250 by 250 pixels; bone marrow aspirate smear; May-Grünwald-Giemsa/Pappenheim stain:
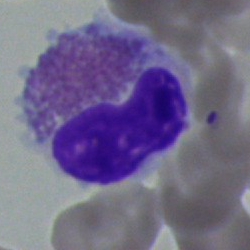

Classification = eosinophilic granulocyte.